Bone marrow aspirate smear: 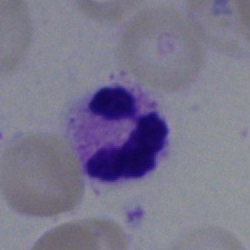

Neutrophil (segmented).